May-Grünwald-Giemsa/Pappenheim stain · bone marrow aspirate smear — 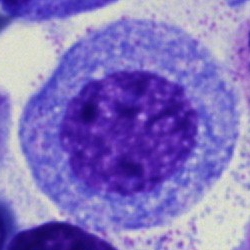Specimen: bone marrow smear.
Cell type: progranulocyte.